Peripheral blood film: 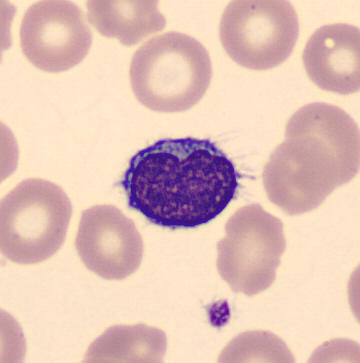

{"cell_type": "lymphocyte"}